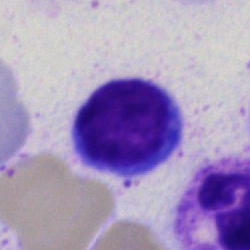
The cell is lymphocyte.